MGG-stained. 40× oil immersion. Bone marrow smear:
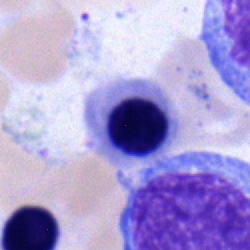
Specimen: bone marrow aspirate smear.
Cell: nucleated red cell.
Lineage: erythroid.